Cell of interest centered in the field; 360×363 px; peripheral blood smear.
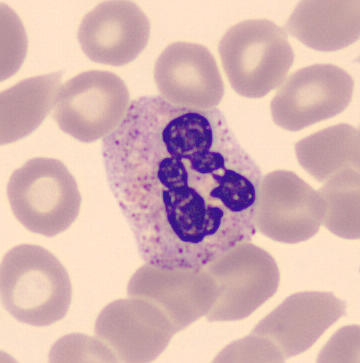 {"cell_type": "polymorphonuclear neutrophil"}